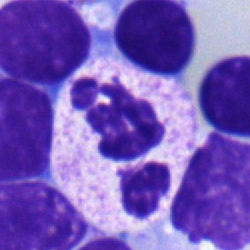

Cell — segmented neutrophil.